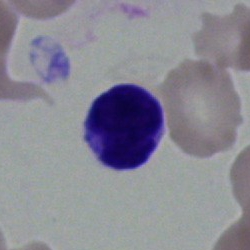 Cell at the center identified as a lymphocyte.